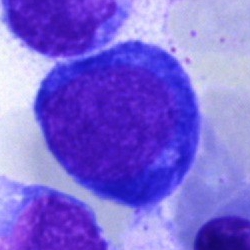Normoblast.